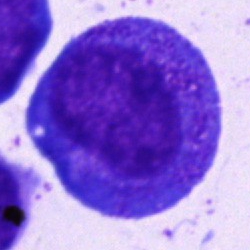

Impression — progranulocyte.